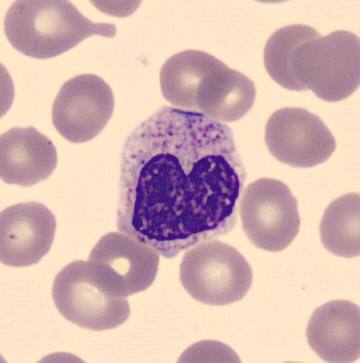
Morphological class: metamyelocyte.
Image: Peripheral blood smear. 360×363 px.